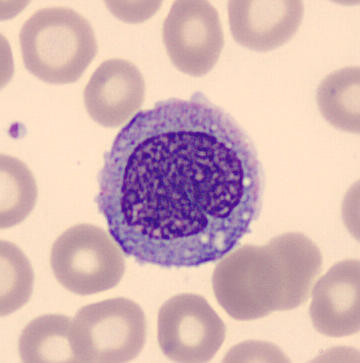
Acquisition: Peripheral blood film. Identified as a monocyte.